MGG-stained · bone marrow smear · 250 by 250 pixels.
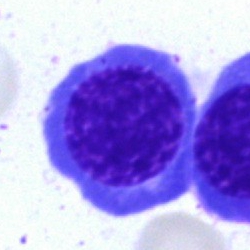 Nucleated red blood cell.